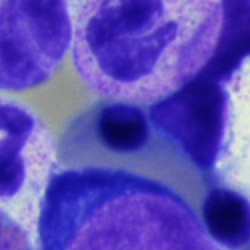 Bone marrow aspirate smear, cell at the center — nucleated red cell.